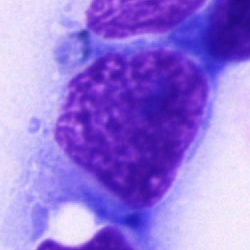 Morphological class = unidentifiable cell.